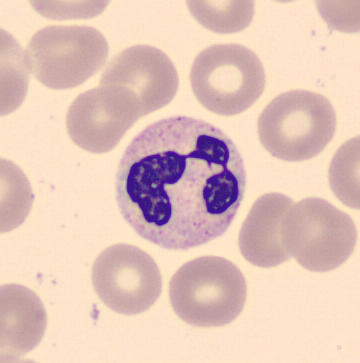Preparation: Peripheral blood film.
Morphology — neutrophil (segmented).